40× objective, oil immersion; bone marrow aspirate smear; cell of interest centered in the field: 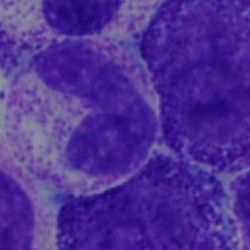
Impression — metamyelocyte.